Bone marrow smear
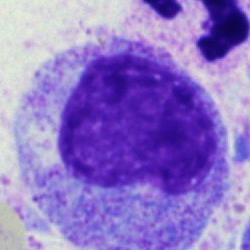 Impression → promyelocyte.